Bone marrow smear:
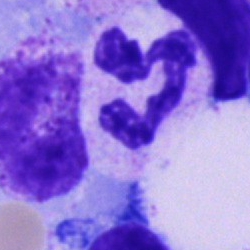
A polymorphonuclear neutrophil.